Brightfield, 40× oil-immersion objective · image size 250×250 · bone marrow aspirate smear
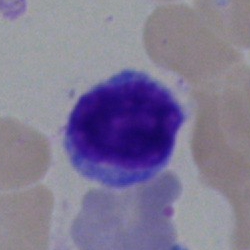
Q: What is shown here?
A: It is a lymphocyte.